Bone marrow aspirate smear; cropped around one cell:
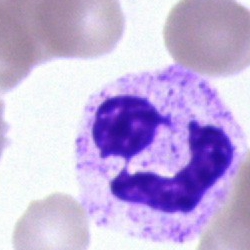 The cell shown is a segmented neutrophil.